Cell of interest centered in the field · bone marrow smear · 40× oil immersion
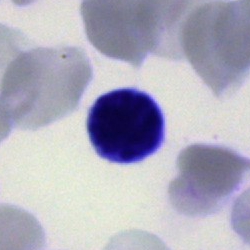Cell type = lymphocyte.